Image size 250×250 · bone marrow smear · brightfield microscopy, 40× oil immersion
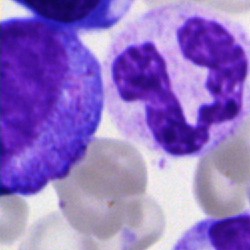

Q: What type of cell is this?
A: Polymorphonuclear neutrophil.